Bone marrow aspirate smear:
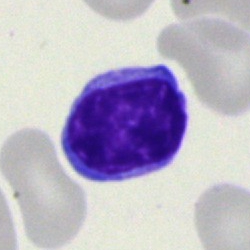

Cell — lymphocyte.